Bone marrow aspirate smear; brightfield microscopy, 40× oil immersion; Pappenheim-stained:
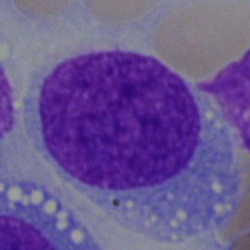
Cell = blast cell.